250 by 250 pixels; bone marrow aspirate smear; brightfield, 40× oil-immersion objective:
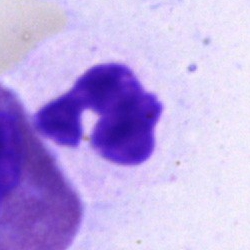 Q: Identify the cell.
A: A neutrophil (segmented).